Bone marrow smear · 40× objective, oil immersion · cell of interest centered in the field — 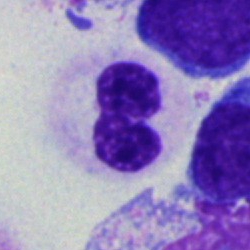
The cell shown is a segmented neutrophil.